Bone marrow aspirate smear · May-Grünwald-Giemsa stain — 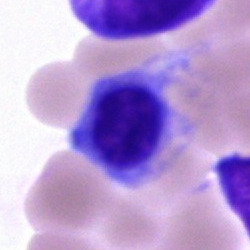Cell — nucleated red blood cell.